Bone marrow smear; cropped around one cell — 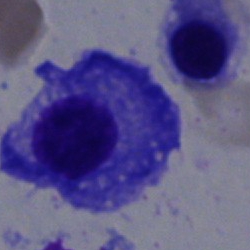
Cell type — plasmacyte.